Peripheral blood film
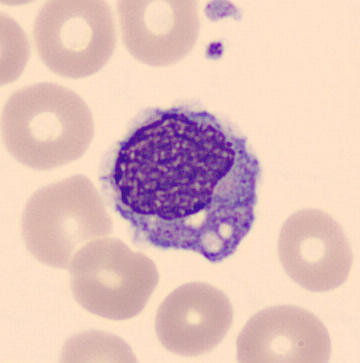
Cell type — monocyte.